Bone marrow aspirate smear — 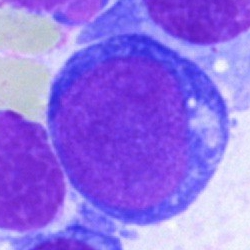Q: Which cell type is shown here?
A: This is a pronormoblast.